Pappenheim-stained. Image size 250×250. Bone marrow smear.
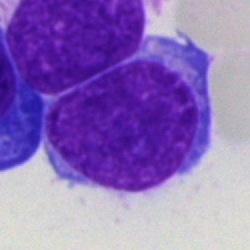Lymphocyte.